Bone marrow aspirate smear.
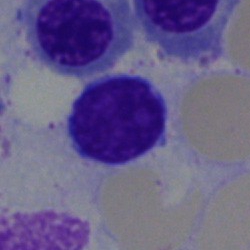Cell: lymphocyte.